Bone marrow aspirate smear:
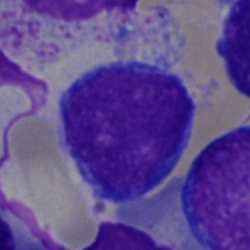 Classification: blast.